Bone marrow aspirate smear: 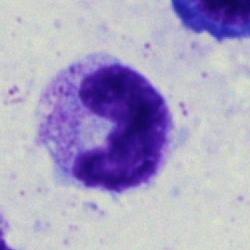

Cell at the center identified as a neutrophil (segmented).